Bone marrow smear.
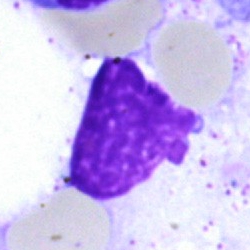Showing an artifact.